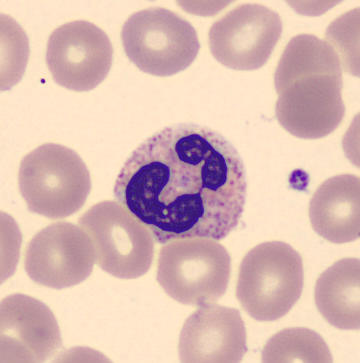
The morphological class is neutrophil (segmented).